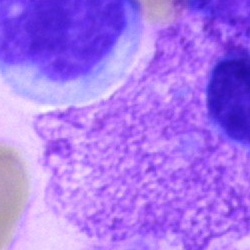Cell at the center identified as an artefact.